Bone marrow smear
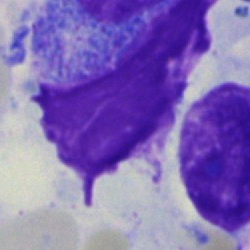
Q: What is shown here?
A: An artefact.